Bone marrow smear. May-Grünwald-Giemsa stain. Single-cell crop — 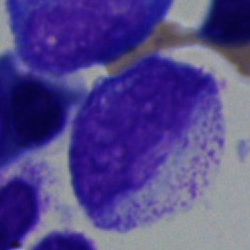 Impression → myelocyte.